Bone marrow smear. Cell of interest centered in the field: 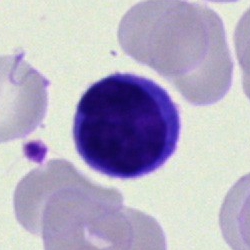
Cell — lymphocyte.